Image size 400×400 · peripheral blood smear · Romanowsky-type stain:
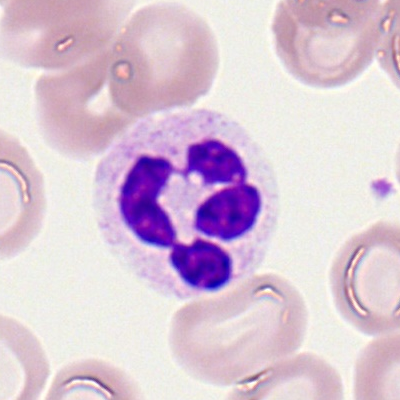

Q: What is the morphological classification of this cell?
A: It is a segmented neutrophil.